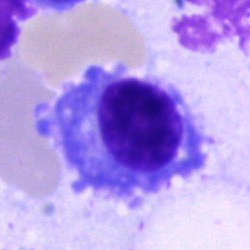 Cell at the center identified as a plasmacyte.